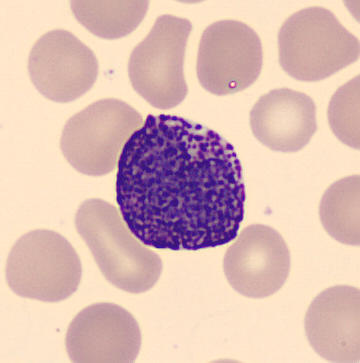 Single-cell crop · peripheral blood film · image size 360×363.
Cell type — basophilic granulocyte.